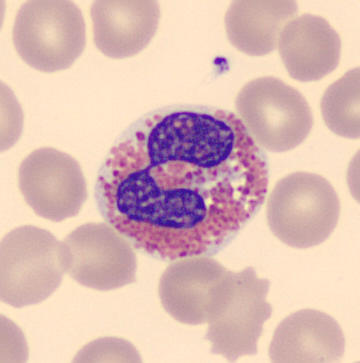

Image: Peripheral blood smear.
The cell is eosinophilic granulocyte.